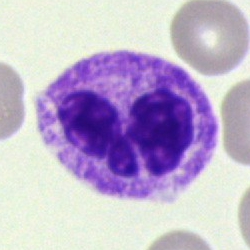
Specimen: bone marrow smear.
Classification: neutrophil (segmented).
Lineage: myeloid.